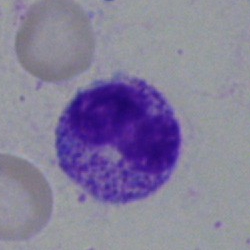 Cell = stab cell.